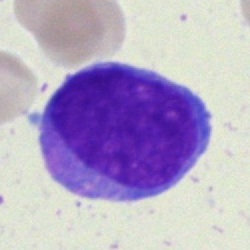 Specimen: bone marrow smear.
Cell type: blast.